Peripheral blood smear. Cropped around one cell.
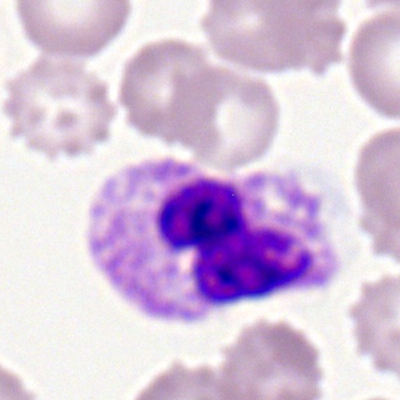Segmented neutrophil.